Cell of interest centered in the field · bone marrow smear:
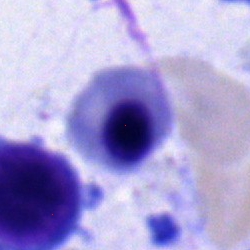 Nucleated red blood cell.